Bone marrow smear: 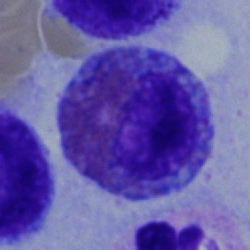Classification: eosinophil.